May-Grünwald-Giemsa/Pappenheim stain · bone marrow aspirate smear.
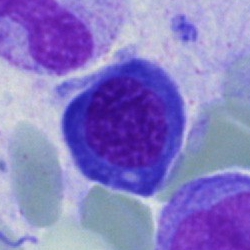
{"cell_type": "nucleated red cell"}